Bone marrow aspirate smear:
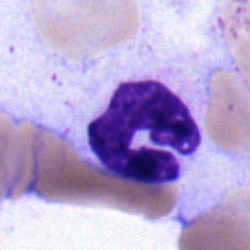

Showing a polymorphonuclear neutrophil.